Cropped around one cell. Pappenheim-stained. Bone marrow smear
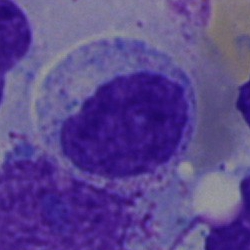
Specimen: bone marrow aspirate smear.
Morphological class: myelocyte.
Lineage: myeloid.